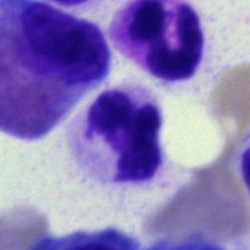

Showing a segmented neutrophil.